400×400 · peripheral blood film
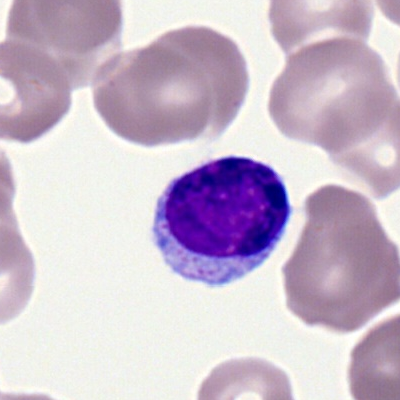 The cell shown is a lymphocyte.